Bone marrow smear. 250×250: 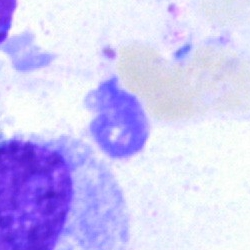

Q: What is shown here?
A: It is an artifact.